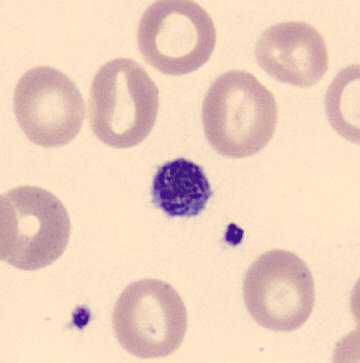Acquisition: Peripheral blood smear. Thrombocyte.